Bone marrow smear:
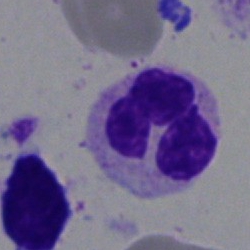Morphological class: neutrophil (segmented).